Brightfield microscopy, 40× oil immersion; bone marrow smear: 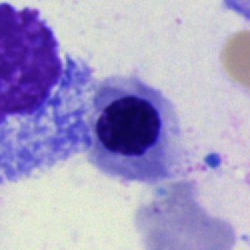
The cell is nucleated red cell.